Bone marrow aspirate smear · May-Grünwald-Giemsa/Pappenheim stain.
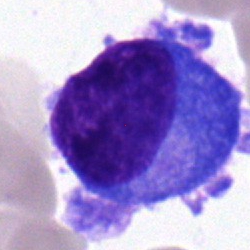 Classification — plasma cell.